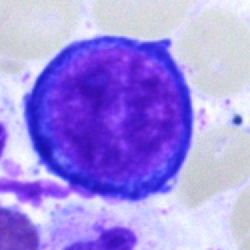Specimen: bone marrow smear.
Cell: pronormoblast.